Bone marrow aspirate smear; May-Grünwald-Giemsa/Pappenheim stain; 40× oil immersion
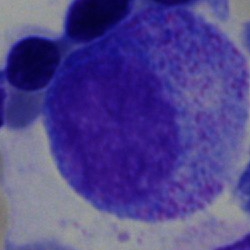Q: What is shown here?
A: Promyelocyte.